40× objective, oil immersion; bone marrow smear; cropped around one cell: 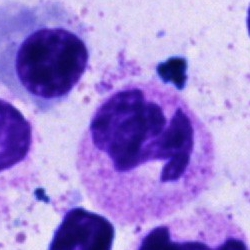
{"cell_type": "neutrophil (segmented)"}